Bone marrow smear — 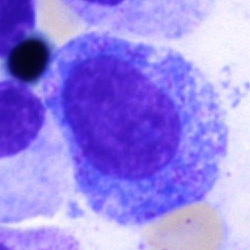{"cell_type": "progranulocyte", "lineage": "myeloid"}